Bone marrow smear
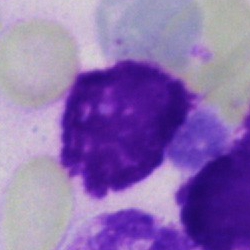
An artifact.